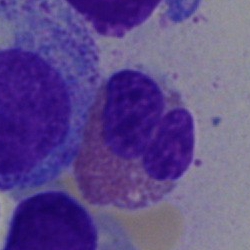Morphology — eosinophilic granulocyte.